Bone marrow aspirate smear
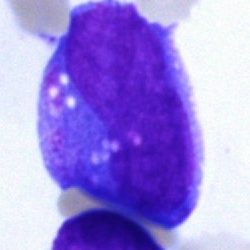{"cell_type": "blast"}